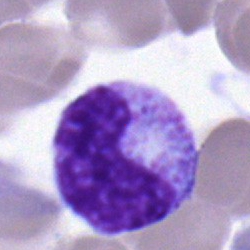Showing a myelocyte.